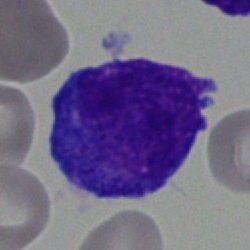
Morphological class = progranulocyte.